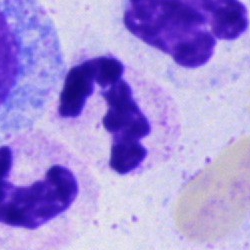{"cell_type": "segmented neutrophil"}